Bone marrow aspirate smear:
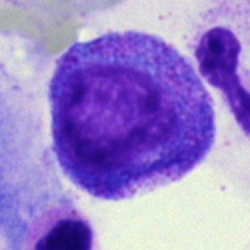The cell shown is a promyelocyte.